Bone marrow aspirate smear — 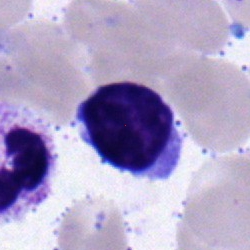

{"cell_type": "lymphocyte", "lineage": "lymphoid"}